Single-cell crop; 40× oil immersion; bone marrow aspirate smear.
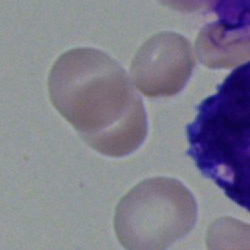

Unidentifiable cell.